Bone marrow smear
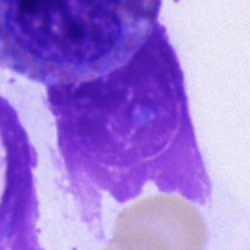Q: What is shown here?
A: This is an artifact.